Bone marrow smear. Pappenheim-stained
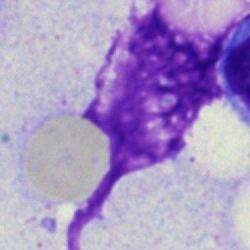
Showing an artefact.